Bone marrow aspirate smear: 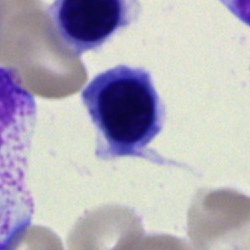Q: Which cell type is shown here?
A: This is a nucleated red blood cell.